MGG-stained; bone marrow smear: 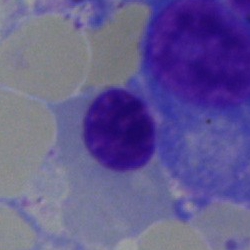

Q: What type of cell is this?
A: An erythroblast.